Peripheral blood smear.
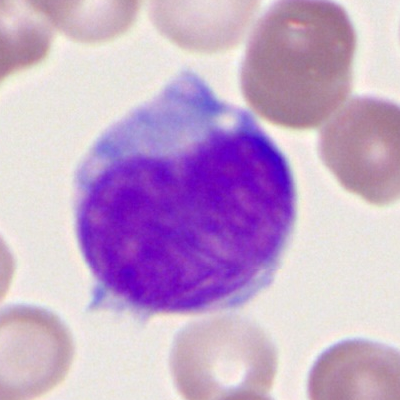Q: What is shown here?
A: It is a myeloblast.